Bone marrow aspirate smear. Brightfield, 40× oil-immersion objective.
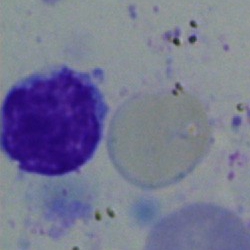

Morphology consistent with a lymphocyte.